Cell of interest centered in the field · bone marrow aspirate smear · May-Grünwald-Giemsa stain:
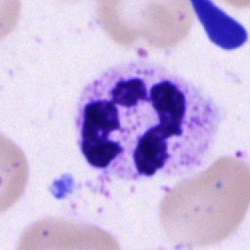 Q: Which cell type is shown here?
A: A neutrophil (segmented).